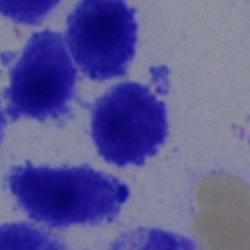 Impression — lymphocyte.